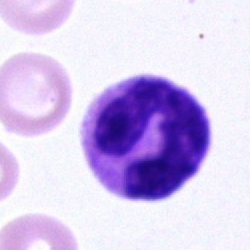Q: What type of cell is this?
A: Polymorphonuclear neutrophil.